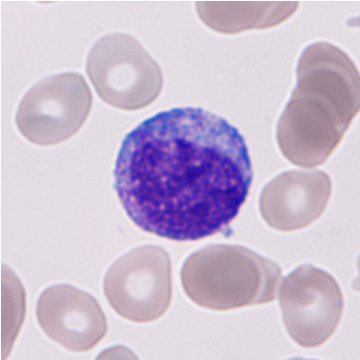

CellaVision DM96 digital cell image · peripheral blood film.
Morphological class: immature granulocyte.